Bone marrow aspirate smear · Pappenheim-stained · single-cell crop
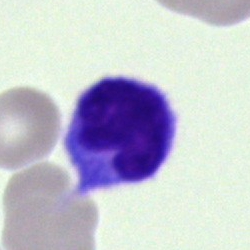The cell shown is a monocyte.